Bone marrow smear:
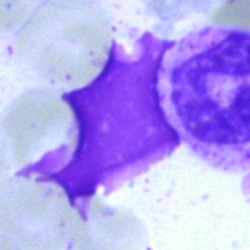 Q: What is shown here?
A: An artefact.